100× objective, oil immersion; peripheral blood film; field centered on one cell: 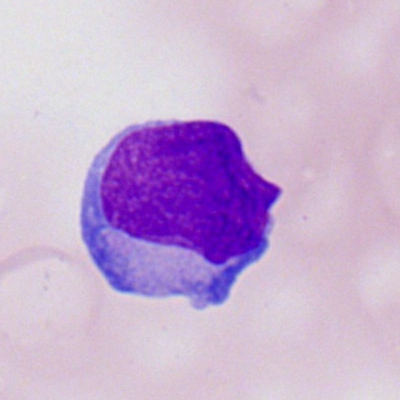

Q: Which cell type is shown here?
A: This is a myeloblast.